Bone marrow smear:
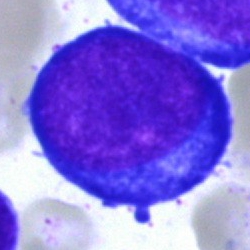

Morphological class: proerythroblast.